Bone marrow aspirate smear: 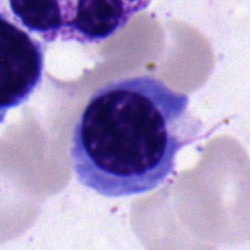 Classification: nucleated red cell.